Bone marrow aspirate smear.
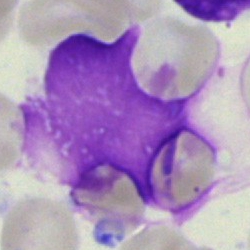
This is an artifact.